May-Grünwald-Giemsa-stained; 360 by 363 pixels; peripheral blood smear:
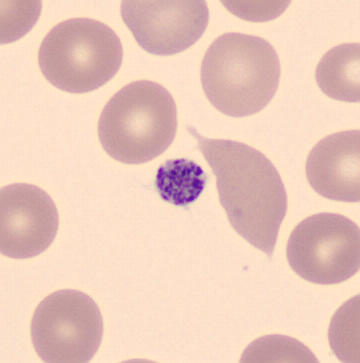This is a platelet (thrombocyte).